Peripheral blood film: 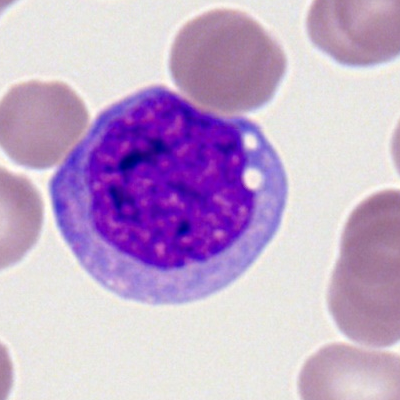 The classification is monocyte.